Bone marrow smear: 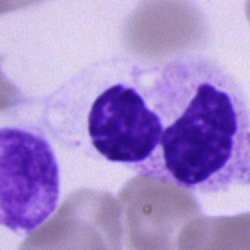Classification: polymorphonuclear neutrophil.